250×250. Bone marrow aspirate smear — 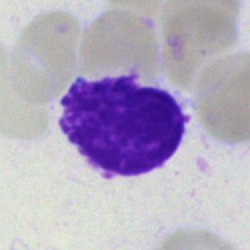 Specimen: bone marrow aspirate smear.
Classification: artefact.